Bone marrow aspirate smear. Brightfield, 40× oil-immersion objective
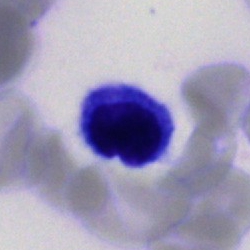 Cell type — lymphocyte.